Bone marrow aspirate smear — 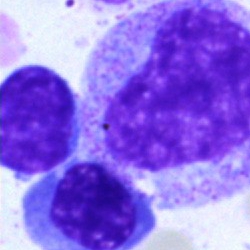

Q: Identify the cell.
A: It is a metamyelocyte.